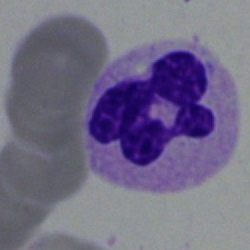Segmented neutrophil.